Brightfield, 40× oil-immersion objective. Bone marrow aspirate smear.
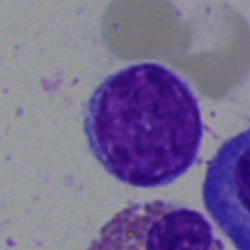 Classification = lymphocyte.